Bone marrow smear:
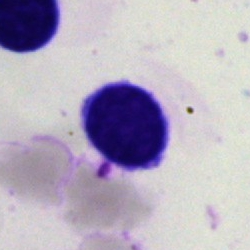Morphological class: lymphocyte.